250 by 250 pixels; bone marrow smear
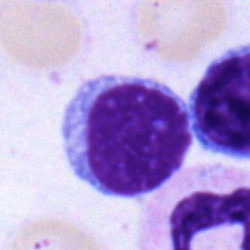 Cell at the center identified as a lymphocyte.